100× objective, oil immersion · peripheral blood film: 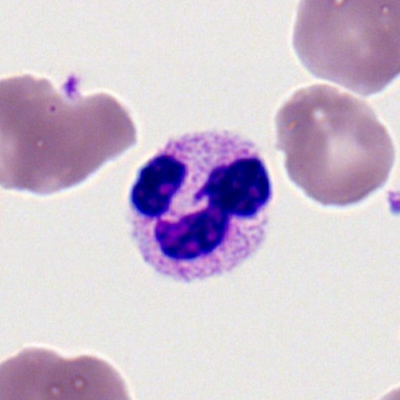 The cell type is neutrophil (segmented).